Bone marrow aspirate smear; MGG-stained — 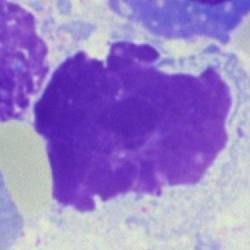 Cell type = artefact.